MGG-stained. Bone marrow aspirate smear: 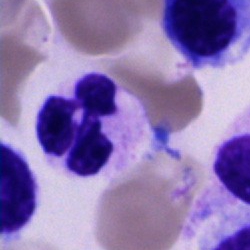

Q: What is the morphological classification of this cell?
A: A polymorphonuclear neutrophil.